Bone marrow smear. Brightfield microscopy, 40× oil immersion:
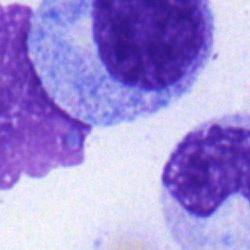
A myelocyte.